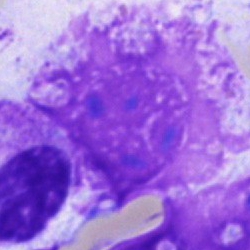 Specimen: bone marrow aspirate smear.
Classification: artifact.